Bone marrow aspirate smear · 40× oil immersion: 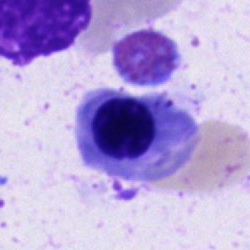
Q: What cell is this?
A: Nucleated red cell.